Bone marrow smear · image size 250×250
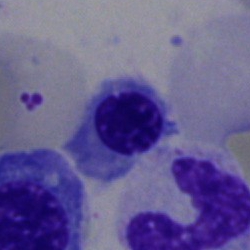

Specimen: bone marrow aspirate smear.
Cell type: erythroblast.
Lineage: erythroid.